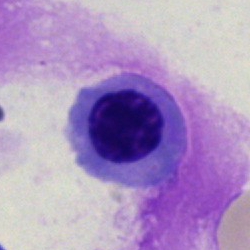A nucleated red cell on a bone marrow smear.